Peripheral blood smear. 400×400: 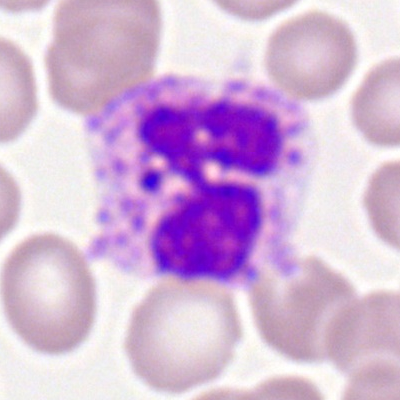The cell shown is a neutrophil (segmented).